Bone marrow aspirate smear; brightfield, 40× oil-immersion objective; field centered on one cell:
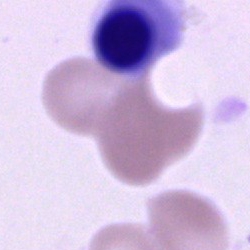

The morphological class is nucleated red cell.